May-Grünwald-Giemsa/Pappenheim stain; 250×250; bone marrow smear: 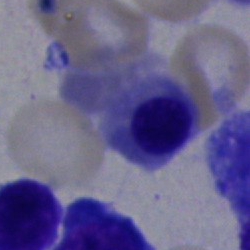

Cell type: nucleated red cell.